Bone marrow smear; image size 250×250:
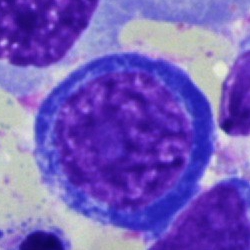Q: Which cell type is shown here?
A: A nucleated red cell.